Bone marrow smear · brightfield microscopy, 40× oil immersion — 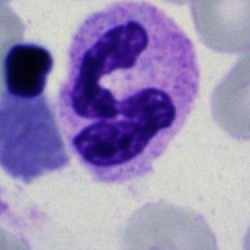 The classification is segmented neutrophil.